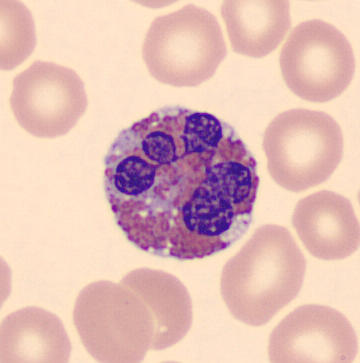Peripheral blood film; CellaVision DM96; May-Grünwald-Giemsa-stained.

The cell is eosinophil.